Bone marrow smear: 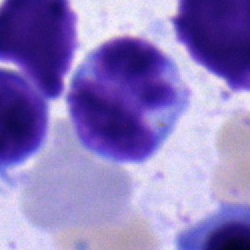
The cell shown is a monocyte.